Bone marrow aspirate smear.
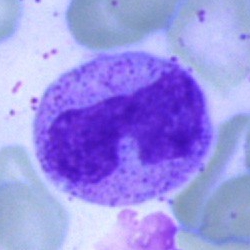
Cell: band neutrophil.